Bone marrow smear:
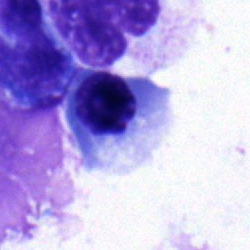

Morphology consistent with a nucleated red blood cell.